Brightfield microscopy, 40× oil immersion. Bone marrow smear: 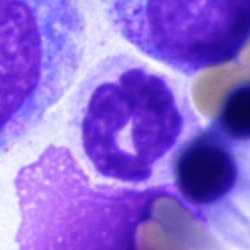The morphological class is segmented neutrophil.